Bone marrow smear — 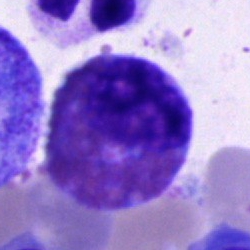
Showing an eosinophil.